Peripheral blood smear · single-cell crop · 100× objective, oil immersion: 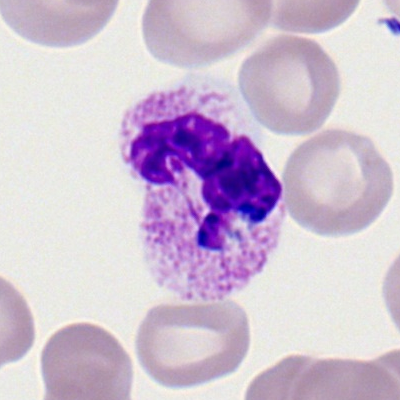 Q: Identify the cell.
A: This is a segmented neutrophil.